Bone marrow aspirate smear
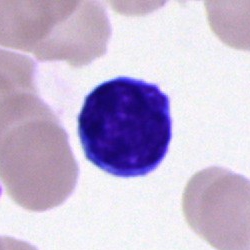
Q: Identify the cell.
A: This is a lymphocyte.